Bone marrow aspirate smear. May-Grünwald-Giemsa/Pappenheim stain.
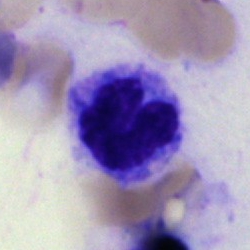

Q: What is shown here?
A: This is an artifact.